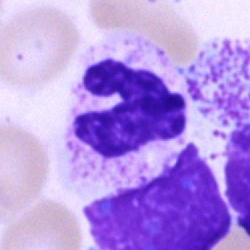{"cell_type": "polymorphonuclear neutrophil", "lineage": "myeloid"}